Single-cell crop · bone marrow aspirate smear · 40× objective, oil immersion: 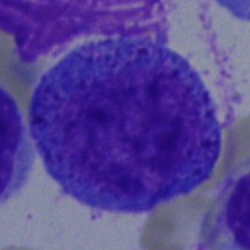
Showing a promyelocyte.